Bone marrow aspirate smear: 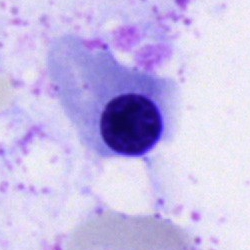

This is a nucleated red blood cell.